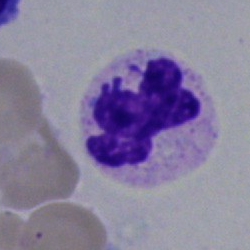

Cell type — polymorphonuclear neutrophil.